Single-cell crop; bone marrow aspirate smear.
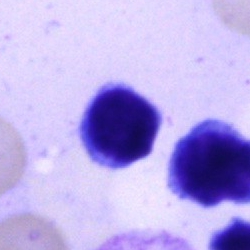
Specimen: bone marrow aspirate smear.
Cell type: lymphocyte.